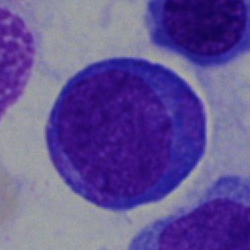Bone marrow smear showing a blast cell.